May-Grünwald-Giemsa stain; 250×250; bone marrow aspirate smear — 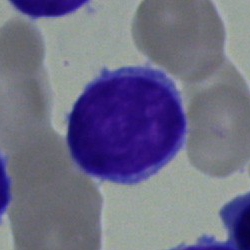 The morphological class is lymphocyte.